MGG-stained. Bone marrow aspirate smear:
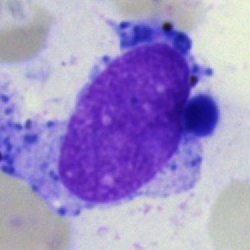
Impression — artefact.